Bone marrow aspirate smear. May-Grünwald-Giemsa stain:
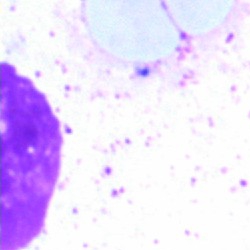 The classification is artefact.